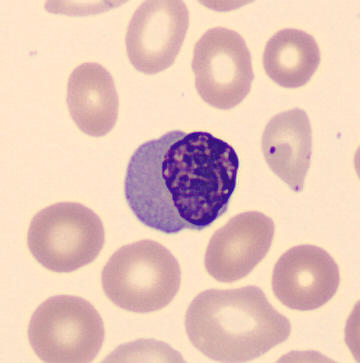
Identified as an erythroblast.